Brightfield microscopy, 40× oil immersion; bone marrow smear.
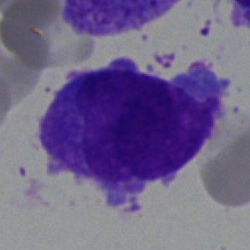

Specimen: bone marrow smear.
Classification: promyelocyte.